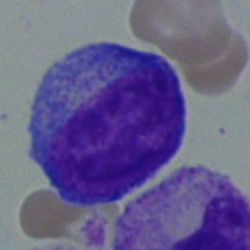Impression — blast.